250×250; bone marrow aspirate smear
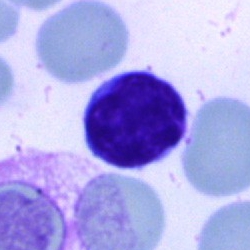
Classification — lymphocyte.